Romanowsky-type stain; peripheral blood film; 100× oil immersion, 14.14 px/µm
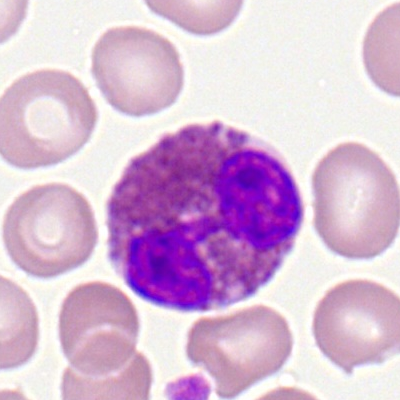Cell type: eosinophilic granulocyte.